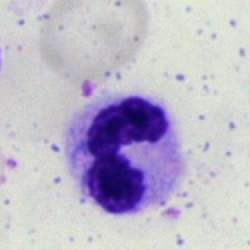Bone marrow smear showing a neutrophil (segmented).